Peripheral blood film
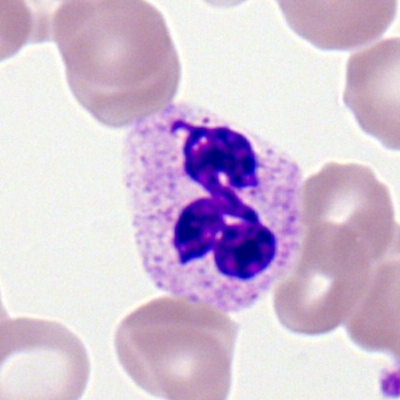
Morphological class: segmented neutrophil.